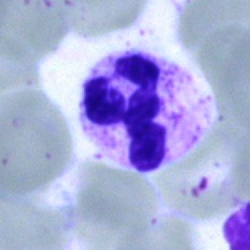
Specimen: bone marrow aspirate smear.
Classification: polymorphonuclear neutrophil.